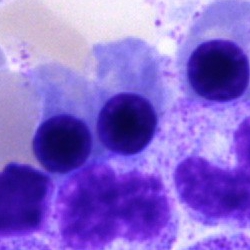

Cell type: nucleated red blood cell.